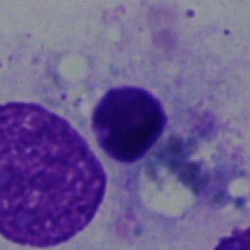 {"cell_type": "nucleated red cell"}